Field centered on one cell; bone marrow smear: 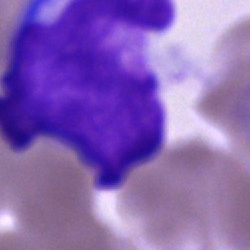
Classification — unidentifiable cell.